Bone marrow smear; Pappenheim-stained
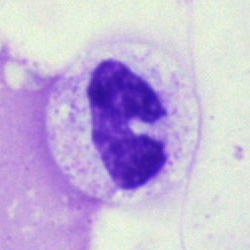Segmented neutrophil.